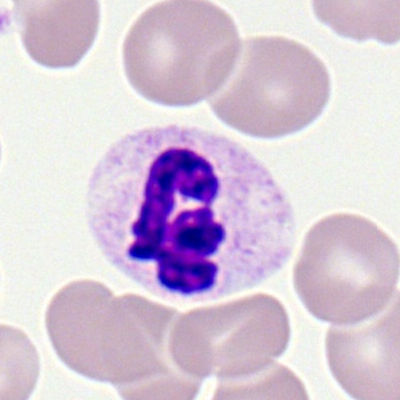

Cell at the center identified as a polymorphonuclear neutrophil.